Bone marrow aspirate smear — 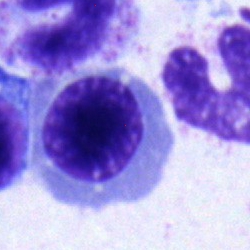
Impression — normoblast.